Bone marrow smear · cropped around one cell:
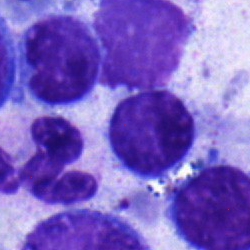 Lymphocyte.